Bone marrow smear; 250×250
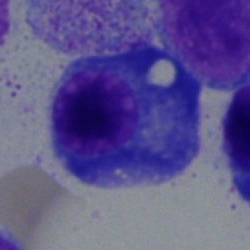
A plasma cell.